Brightfield microscopy, 40× oil immersion; bone marrow aspirate smear; cropped around one cell
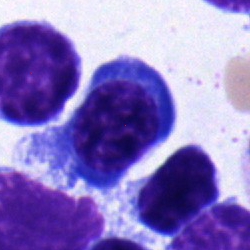
The morphological class is plasma cell.